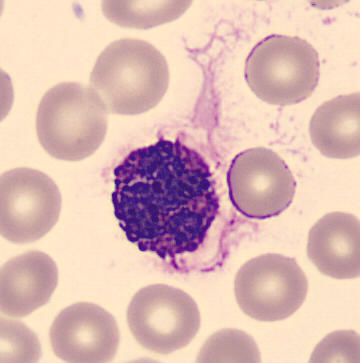Q: What is the morphological classification of this cell?
A: A basophilic granulocyte. Preparation: Imaged on a CellaVision DM96 analyser · peripheral blood film.